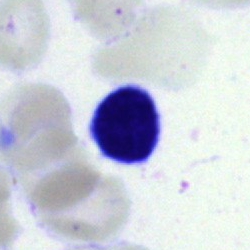
Morphology — lymphocyte.